Brightfield, 40× oil-immersion objective · bone marrow aspirate smear — 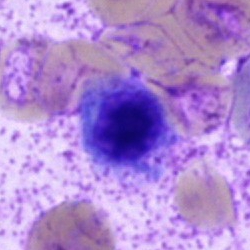

This is a nucleated red blood cell.